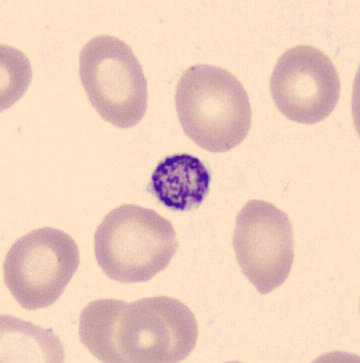
Showing a platelet. Peripheral blood film.